Bone marrow aspirate smear · field centered on one cell
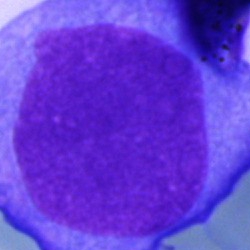Showing a blast.